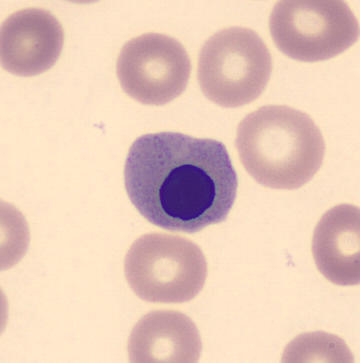

Morphological class: erythroblast.
Acquisition: Peripheral blood film.